Bone marrow smear — 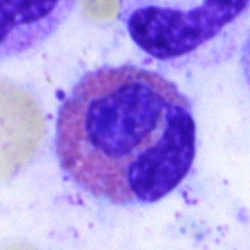Impression — eosinophil.